250×250 · bone marrow smear:
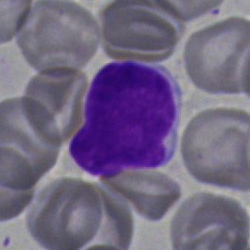Morphological class: lymphocyte.